Bone marrow smear: 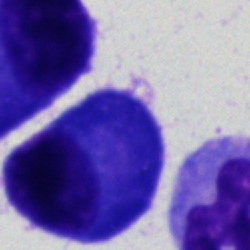
Showing a plasma cell.